Pappenheim-stained. Bone marrow smear.
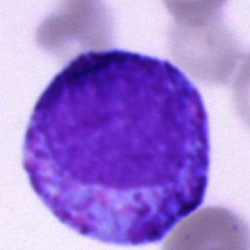The cell shown is a progranulocyte.